Bone marrow aspirate smear
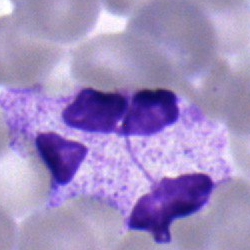

Morphology consistent with a polymorphonuclear neutrophil.